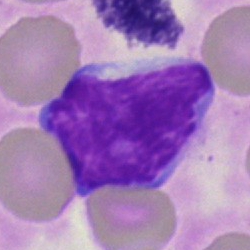 The classification is lymphocyte.